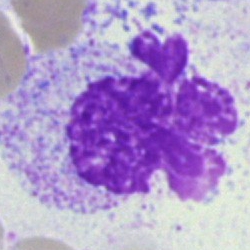

Q: What is shown here?
A: This is an artefact.